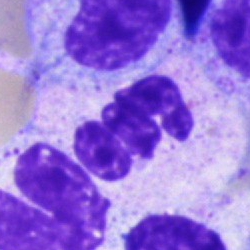

Cell = polymorphonuclear neutrophil.